Bone marrow smear. MGG-stained
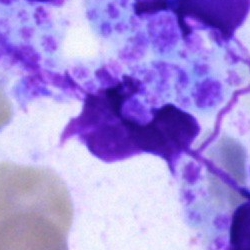 Morphology consistent with an artifact.